Bone marrow aspirate smear.
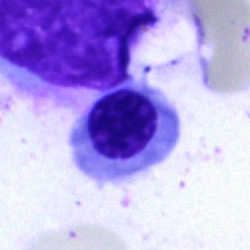

Q: Identify the cell.
A: It is an erythroblast.